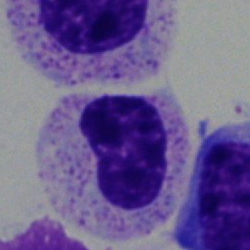 Q: Which cell type is shown here?
A: It is a metamyelocyte.